Bone marrow aspirate smear — 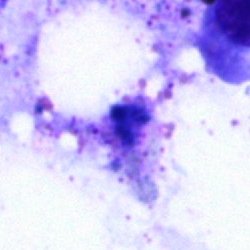

Specimen: bone marrow smear.
Cell type: artifact.